Field centered on one cell · bone marrow smear · image size 250×250: 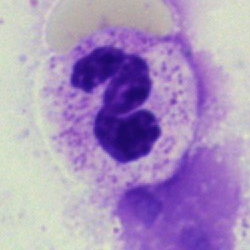Q: Identify the cell.
A: Segmented neutrophil.